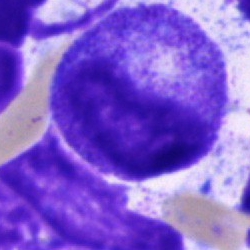 Q: Which cell type is shown here?
A: It is a promyelocyte.